250×250 · bone marrow smear · 40× oil immersion — 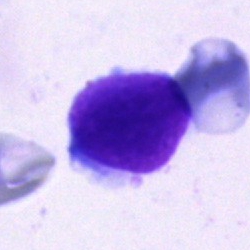
The cell shown is a lymphocyte.